Bone marrow aspirate smear. 40× objective, oil immersion:
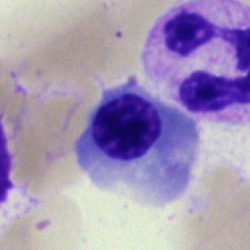Cell: normoblast.